Bone marrow aspirate smear
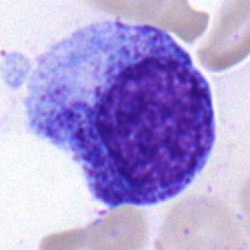

Morphological class — progranulocyte.